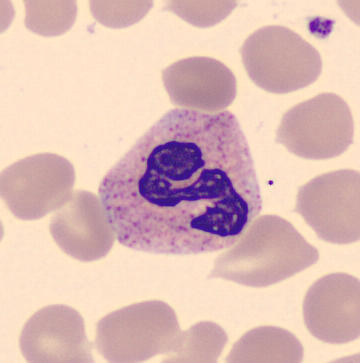

Acquisition: Peripheral blood film.

The classification is neutrophil (segmented).